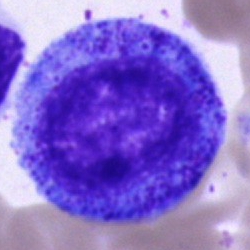Classification — promyelocyte.